Bone marrow aspirate smear:
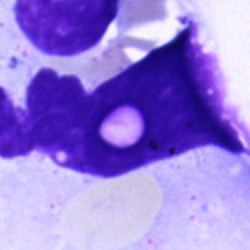
Specimen: bone marrow smear.
Cell type: artefact.